Bone marrow aspirate smear.
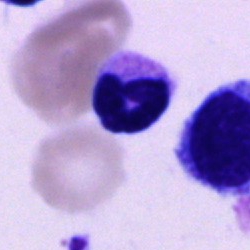The cell is polymorphonuclear neutrophil.